Bone marrow smear: 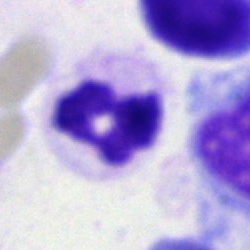

Q: Identify the cell.
A: Segmented neutrophil.